Bone marrow aspirate smear.
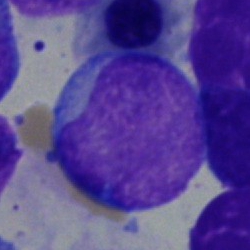 The cell shown is a blast.